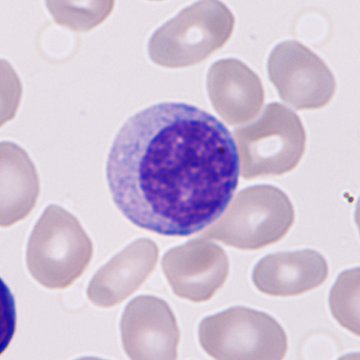Classification = immature granulocyte (promyelocyte, myelocyte or metamyelocyte).